Bone marrow aspirate smear:
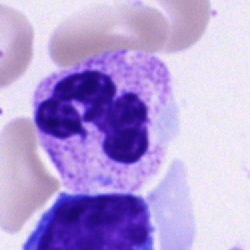 Cell — polymorphonuclear neutrophil.